Bone marrow aspirate smear. Brightfield microscopy, 40× oil immersion. MGG-stained
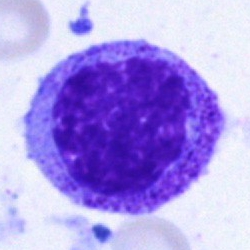 The cell shown is a promyelocyte.